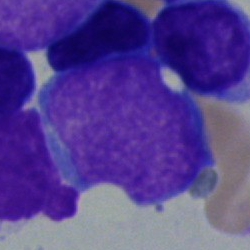
Cell — blast cell.